Bone marrow smear · 250×250 · single-cell crop
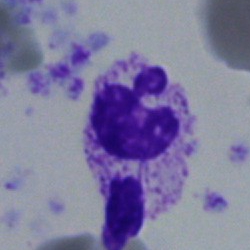

Morphological class = polymorphonuclear neutrophil.